Brightfield microscopy, 40× oil immersion · bone marrow smear — 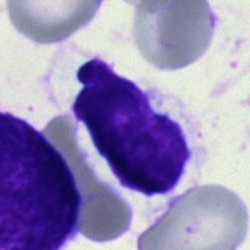An artifact.